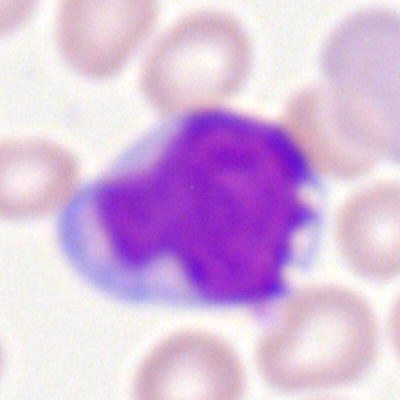
Cell at the center identified as a myeloblast.